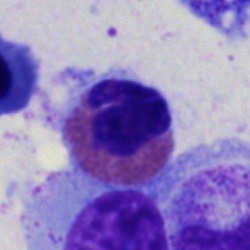 Cell = eosinophilic granulocyte.